Bone marrow aspirate smear — 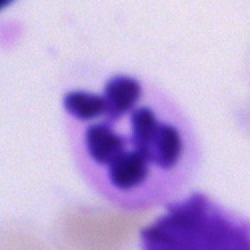
Morphology consistent with a polymorphonuclear neutrophil.